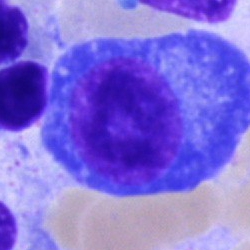 This is a plasmacyte.